Bone marrow smear
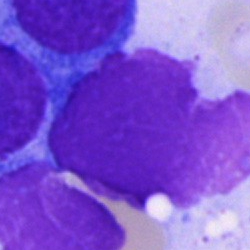
The cell shown is an artifact.